Bone marrow smear:
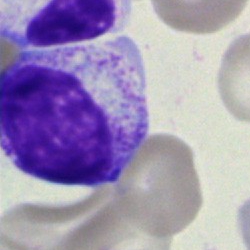Q: What is shown here?
A: Myelocyte.